Bone marrow smear · 250×250 px: 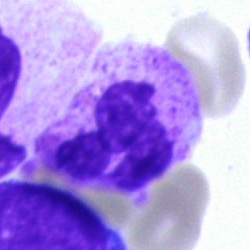{"cell_type": "neutrophil (segmented)"}